Field centered on one cell. Bone marrow smear. Brightfield microscopy, 40× oil immersion:
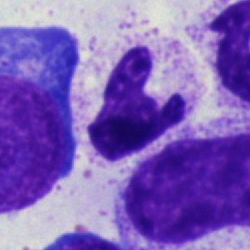 Impression — segmented neutrophil.